Field centered on one cell; bone marrow smear — 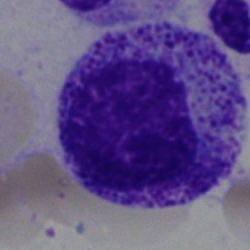Morphology → progranulocyte.